MGG-stained; bone marrow smear; single-cell crop: 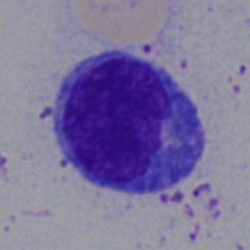
Lymphocyte.